Bone marrow aspirate smear:
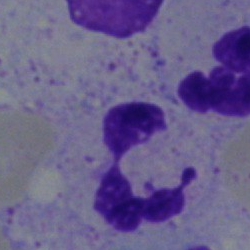
Cell = segmented neutrophil.